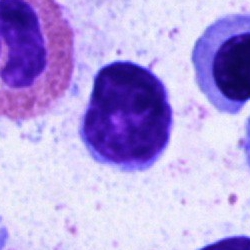A lymphocyte on a bone marrow smear.